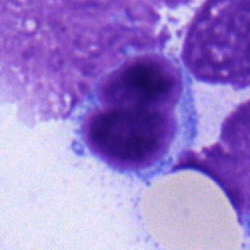

Q: What type of cell is this?
A: Lymphocyte.